Bone marrow smear
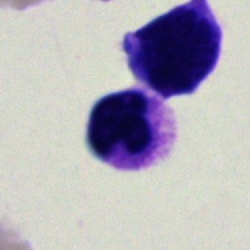
Morphology — artifact.